Bone marrow aspirate smear · brightfield, 40× oil-immersion objective.
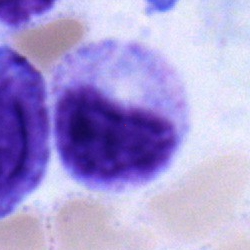This is a metamyelocyte.